Bone marrow smear: 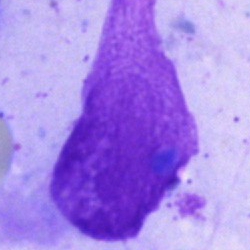Specimen: bone marrow aspirate smear.
Cell: artefact.